Bone marrow smear.
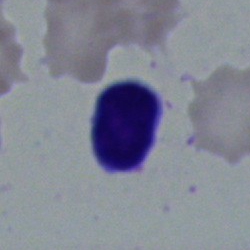The cell type is lymphocyte.